Bone marrow aspirate smear: 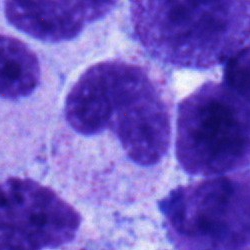 Metamyelocyte.